Cell of interest centered in the field · bone marrow aspirate smear:
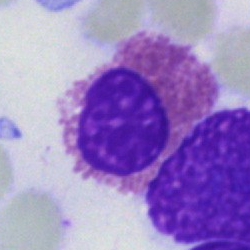

This is an eosinophilic granulocyte.